Bone marrow smear. Cropped around one cell:
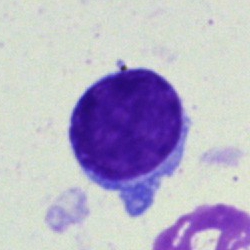Morphology — lymphocyte.